Bone marrow aspirate smear
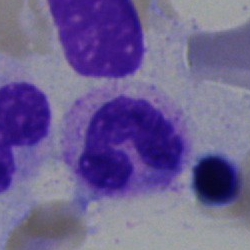
Impression — polymorphonuclear neutrophil.